Bone marrow smear. Brightfield microscopy, 40× oil immersion. 250×250 px: 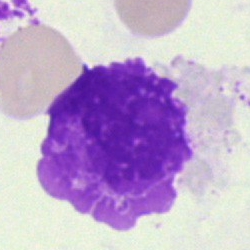Morphology — artifact.